Bone marrow smear: 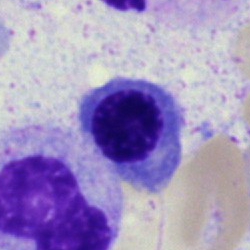Specimen: bone marrow aspirate smear.
Cell type: erythroblast.
Lineage: erythroid.